Bone marrow smear — 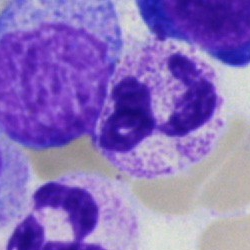 Specimen: bone marrow aspirate smear.
Cell: polymorphonuclear neutrophil.